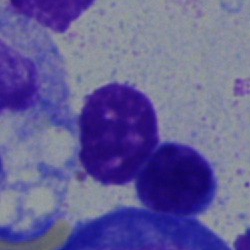

Bone marrow smear showing a lymphocyte.